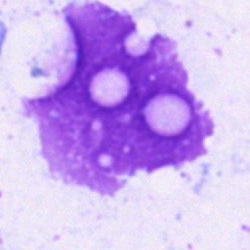
Bone marrow aspirate smear, cell at the center — artefact.